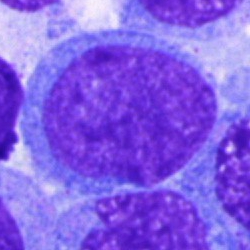Cell — blast cell.